Bone marrow smear; field centered on one cell: 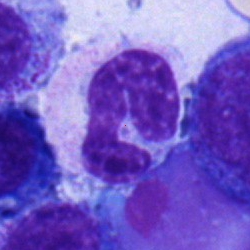 Classification: stab cell.